Image size 250×250 · brightfield, 40× oil-immersion objective · bone marrow aspirate smear:
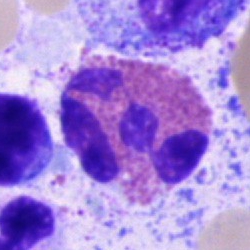 Morphology consistent with an eosinophilic granulocyte.